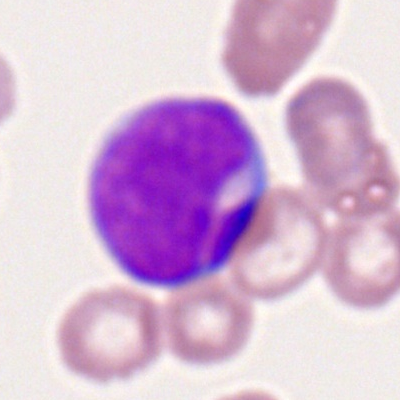 Showing a myeloid blast.